Bone marrow smear; 250 by 250 pixels
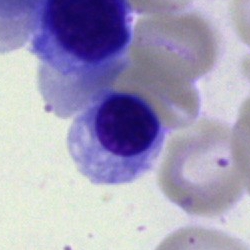
Cell type: normoblast.